Brightfield, 40× oil-immersion objective; May-Grünwald-Giemsa/Pappenheim stain; bone marrow aspirate smear: 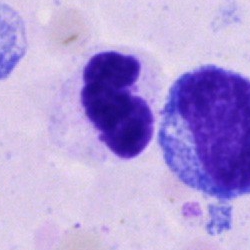

Classification = polymorphonuclear neutrophil.